40× objective, oil immersion; bone marrow smear:
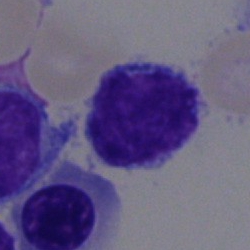

{"cell_type": "lymphocyte"}